Single-cell crop · 250×250 px · bone marrow aspirate smear
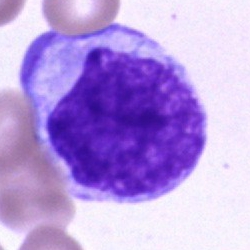

Q: What cell is this?
A: It is a blast cell.